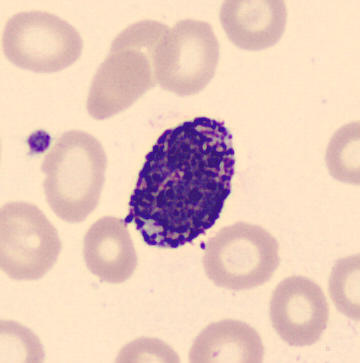 Classification = basophilic granulocyte.

Preparation: Peripheral blood smear.